Bone marrow aspirate smear. May-Grünwald-Giemsa stain
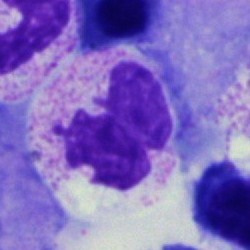 Morphology consistent with a neutrophil (segmented).